Single-cell crop; MGG-stained; bone marrow smear
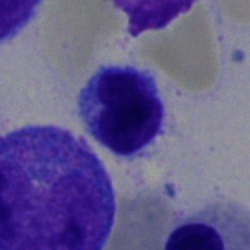 Cell at the center identified as a lymphocyte.